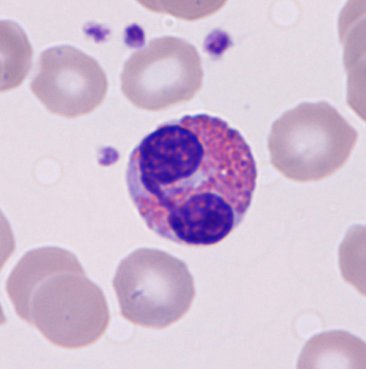

An eosinophil.